Bone marrow smear.
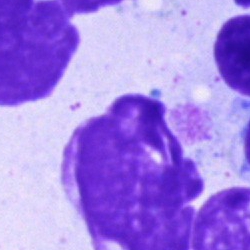 The cell is artifact.